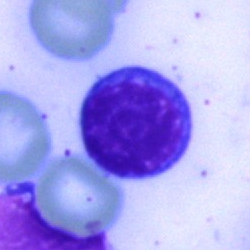{"cell_type": "lymphocyte"}